Bone marrow aspirate smear. Cropped around one cell
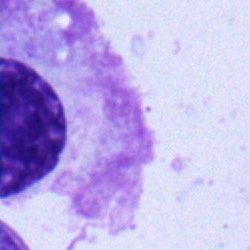
Classification = plasmacyte.